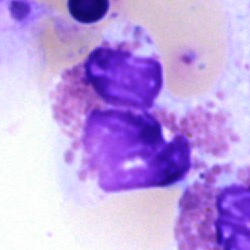Artefact.